Bone marrow aspirate smear:
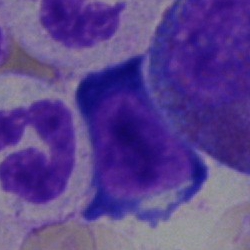

Q: Which cell type is shown here?
A: Polymorphonuclear neutrophil.